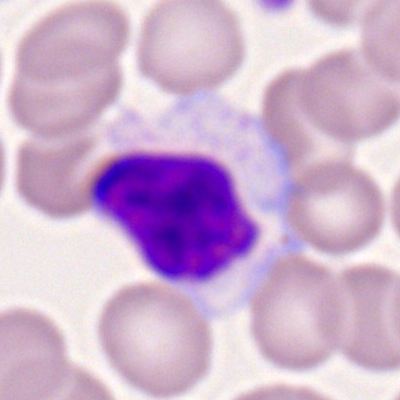Peripheral blood smear showing a typical lymphocyte.